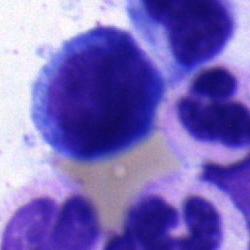Morphological class = segmented neutrophil.